Cropped around one cell; bone marrow aspirate smear: 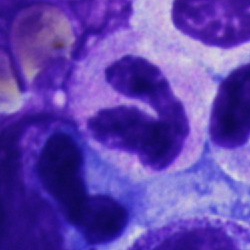Q: What cell is this?
A: It is a segmented neutrophil.